Bone marrow aspirate smear: 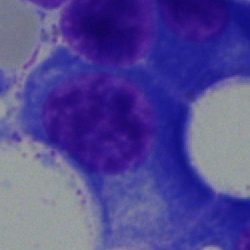
A plasma cell.